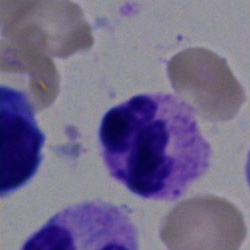
Single-cell crop from a bone marrow smear: neutrophil (segmented).